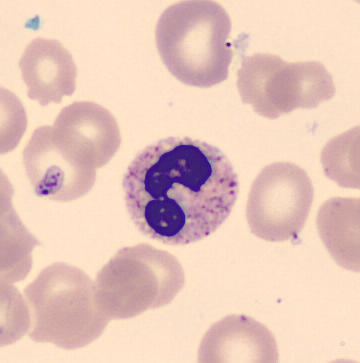
Classification — neutrophil (segmented). Image size 360×363; cropped around one cell; peripheral blood smear.